Bone marrow smear — 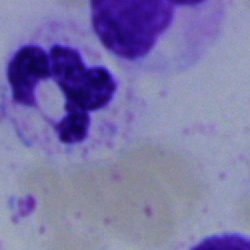

Morphology → polymorphonuclear neutrophil.